Bone marrow smear. May-Grünwald-Giemsa stain:
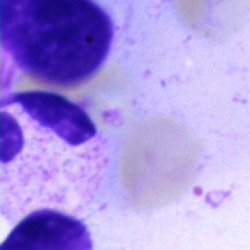

Cell: artifact.